MGG-stained · bone marrow smear · brightfield, 40× oil-immersion objective — 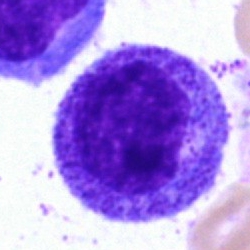 Morphological class: progranulocyte.